40× objective, oil immersion · bone marrow smear.
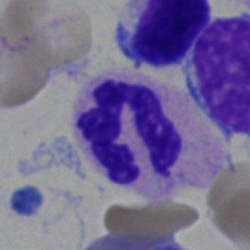
Specimen: bone marrow smear.
Classification: polymorphonuclear neutrophil.
Lineage: myeloid.